Peripheral blood smear.
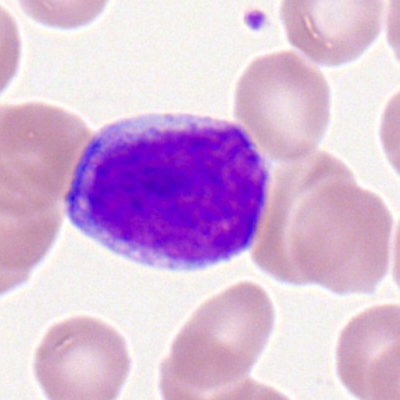Cell at the center identified as a myeloid blast.